Bone marrow smear:
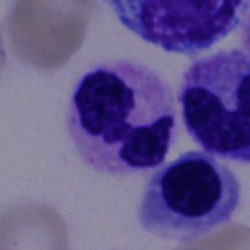
Cell type — polymorphonuclear neutrophil.